Bone marrow aspirate smear.
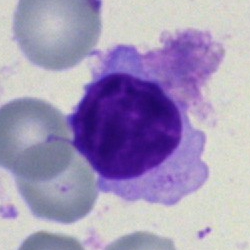Morphological class — lymphocyte.